Bone marrow smear. Brightfield, 40× oil-immersion objective. Single-cell crop:
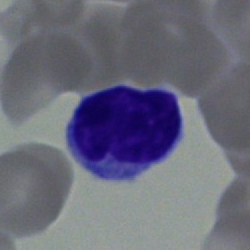

Q: What cell is this?
A: Lymphocyte.